Bone marrow smear — 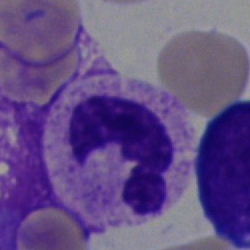 Cell type = neutrophil (segmented).